Bone marrow smear · MGG-stained · brightfield microscopy, 40× oil immersion — 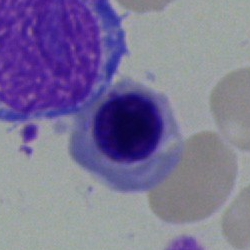
Q: What is the morphological classification of this cell?
A: It is a normoblast.